MGG-stained · cropped around one cell · bone marrow smear
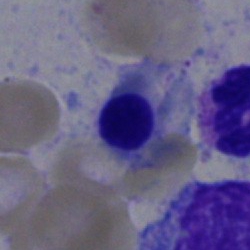
Nucleated red cell.